Peripheral blood smear · 400 by 400 pixels.
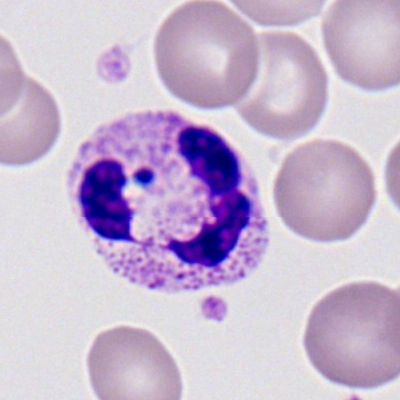 Cell: neutrophil (segmented).